Single-cell crop; Pappenheim-stained; bone marrow smear:
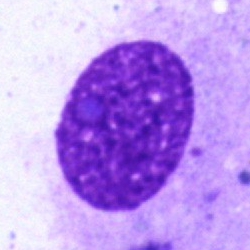 Morphology → artefact.